Bone marrow smear:
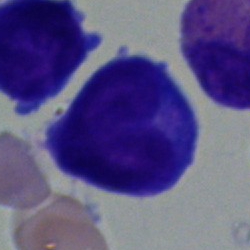

Morphology — blast.